Image size 250×250; bone marrow smear
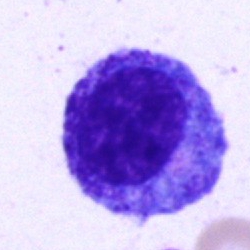
{"cell_type": "progranulocyte"}